Bone marrow smear:
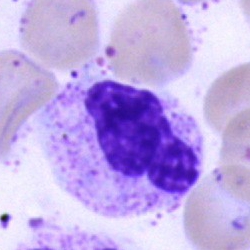Q: Identify the cell.
A: It is a segmented neutrophil.